100× oil immersion, 14.14 px/µm; peripheral blood film: 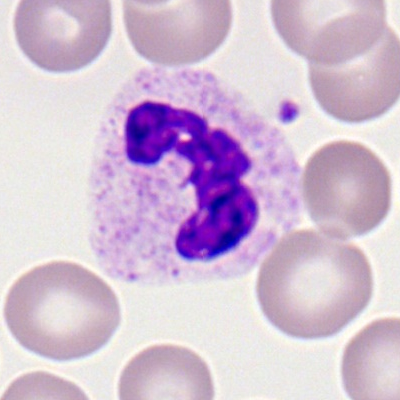 Showing a neutrophil (segmented).